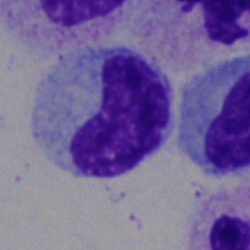
A band neutrophil.